Bone marrow smear:
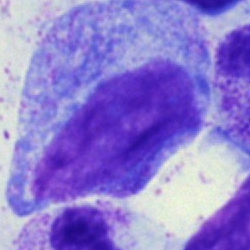

Specimen: bone marrow aspirate smear.
Classification: progranulocyte.
Lineage: myeloid.